Pappenheim-stained. Bone marrow aspirate smear
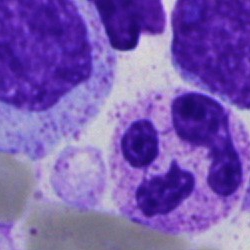 Q: Which cell type is shown here?
A: Polymorphonuclear neutrophil.